Peripheral blood smear
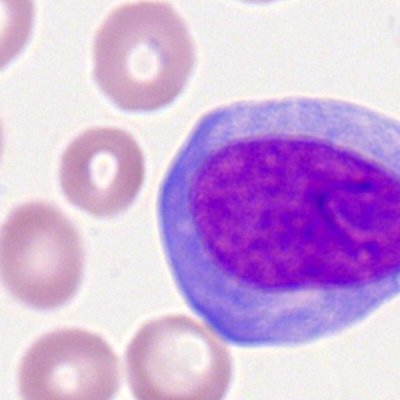 Specimen: peripheral blood smear.
Cell type: myeloblast.